40× oil immersion · Pappenheim-stained · bone marrow smear
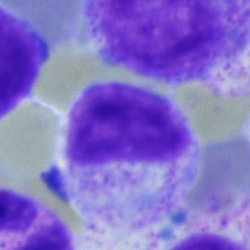

Morphology consistent with a metamyelocyte.